Bone marrow smear — 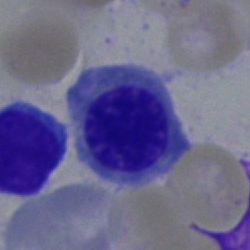

Q: What is the morphological classification of this cell?
A: Nucleated red blood cell.